Bone marrow aspirate smear — 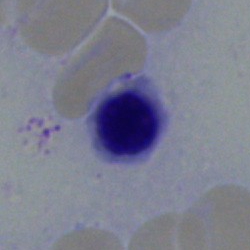Morphology consistent with an erythroblast.